Peripheral blood film.
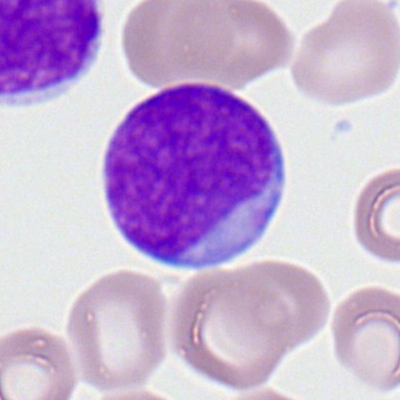
Myeloblast.